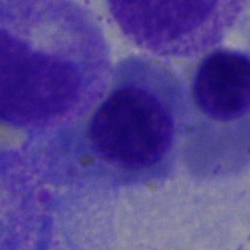Bone marrow aspirate smear, cell at the center — nucleated red cell.